Bone marrow aspirate smear; Pappenheim-stained:
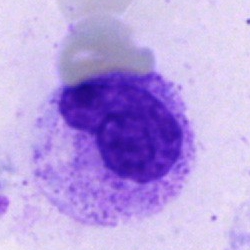{"cell_type": "neutrophil (segmented)", "lineage": "myeloid"}